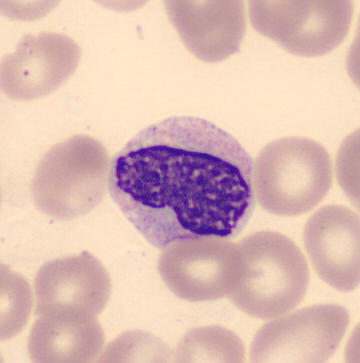Imaged on a CellaVision DM96 analyser; 360 by 363 pixels; peripheral blood film.
Impression — metamyelocyte.